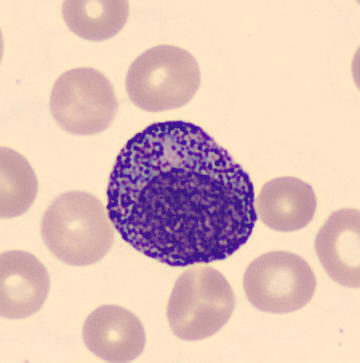

Myelocyte.
Peripheral blood film; field centered on one cell.